Peripheral blood film:
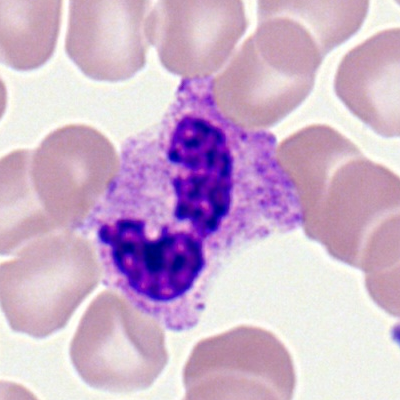 A polymorphonuclear neutrophil.